Bone marrow smear · 250×250:
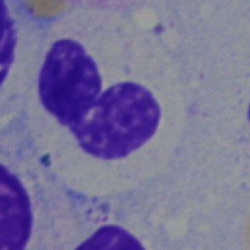 Q: Which cell type is shown here?
A: Neutrophil (band).